Bone marrow smear. Cell of interest centered in the field — 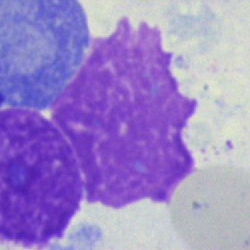 The cell type is artifact.